Bone marrow aspirate smear — 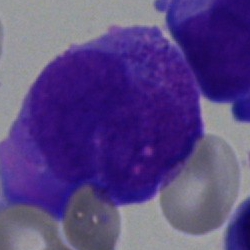 Q: What is shown here?
A: This is a blast.